Peripheral blood smear: 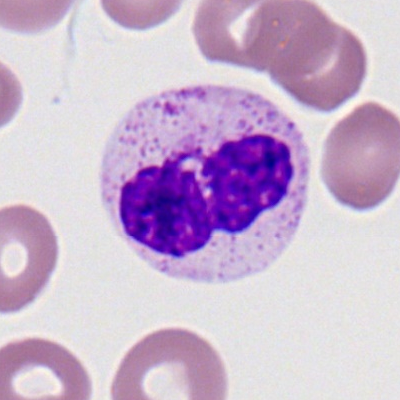

The cell is polymorphonuclear neutrophil.